Bone marrow smear; MGG-stained — 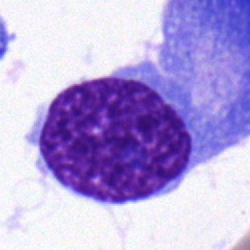 Cell at the center identified as a plasmacyte.